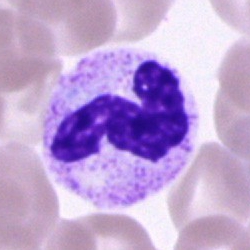
{"cell_type": "segmented neutrophil", "lineage": "myeloid"}